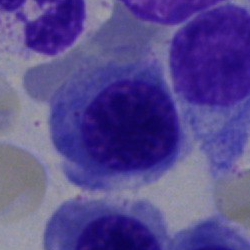Morphology consistent with a nucleated red blood cell.